Bone marrow smear — 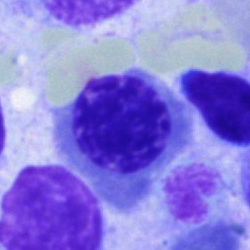
Classification — nucleated red cell.